Bone marrow aspirate smear.
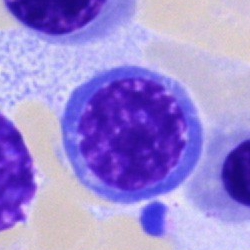 Cell — normoblast.